250×250 px · bone marrow smear: 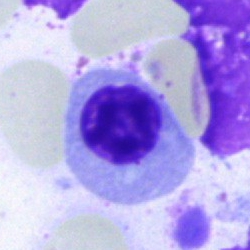
Morphology — erythroblast.